Bone marrow aspirate smear · 40× objective, oil immersion · field centered on one cell:
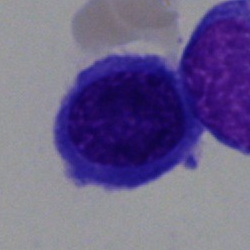 Impression → normoblast.